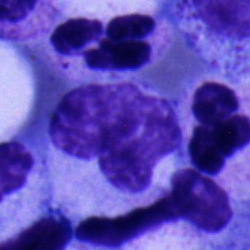 A band neutrophil.